Bone marrow aspirate smear; May-Grünwald-Giemsa stain:
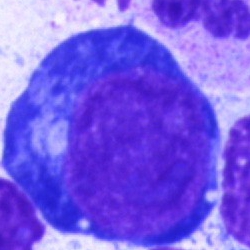{"cell_type": "pronormoblast", "lineage": "erythroid"}